Brightfield, 40× oil-immersion objective · image size 250×250 · bone marrow smear
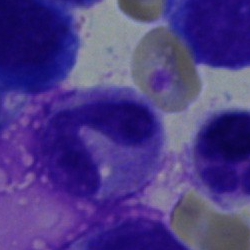

Morphology consistent with a band-form neutrophil.